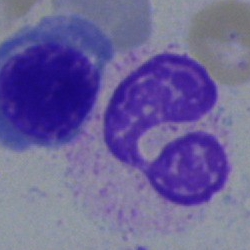

Q: What type of cell is this?
A: This is a segmented neutrophil.